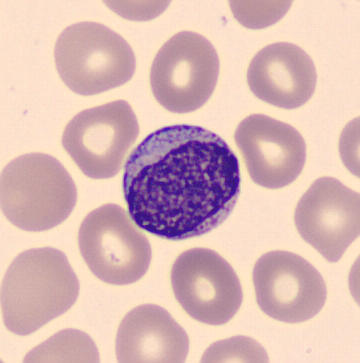 Cell: myelocyte.